250×250 px; bone marrow smear:
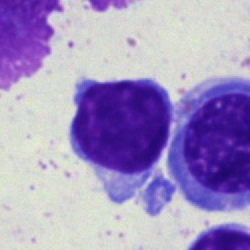 This is a lymphocyte.